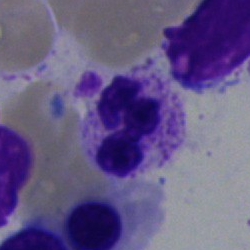Q: What cell is this?
A: Neutrophil (segmented).